Bone marrow smear — 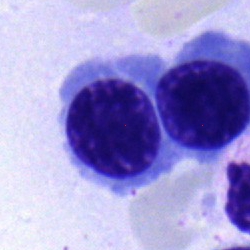 Q: What is shown here?
A: This is a nucleated red cell.